250×250 px. Cropped around one cell. Bone marrow aspirate smear.
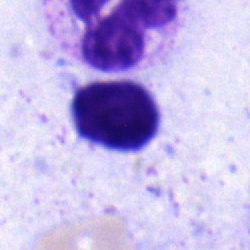

Q: What type of cell is this?
A: It is a lymphocyte.